Bone marrow smear; 250×250 — 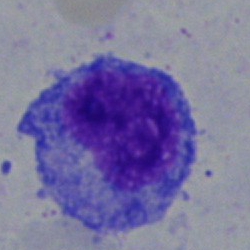Cell — myelocyte.